Bone marrow smear.
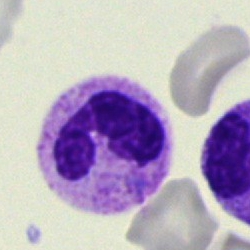
Q: What is shown here?
A: Polymorphonuclear neutrophil.